Peripheral blood film · 400×400 · Romanowsky-type stain:
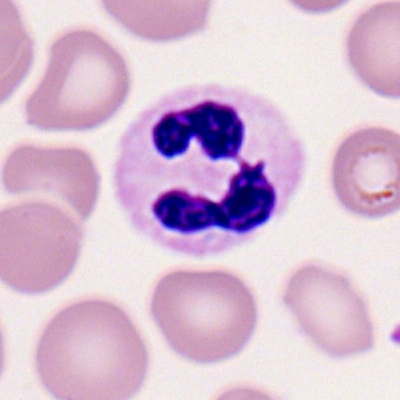
Cell type: polymorphonuclear neutrophil.